40× objective, oil immersion. Bone marrow smear — 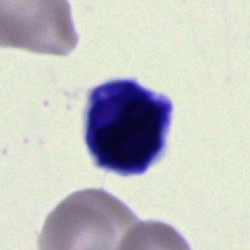 Q: What is shown here?
A: This is an artifact.